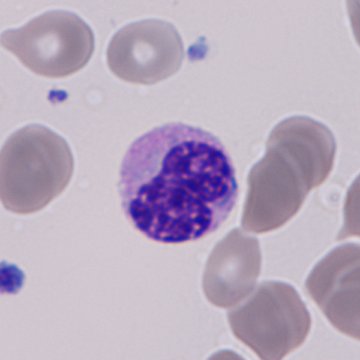
Specimen: peripheral blood film.
Cell type: immature granulocyte.
Lineage: myeloid.